250×250 px. Bone marrow aspirate smear: 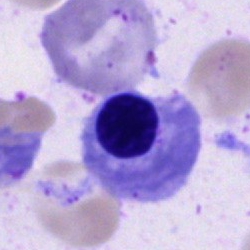 Nucleated red blood cell.